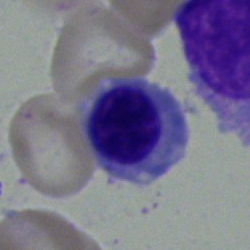
Q: Identify the cell.
A: Nucleated red blood cell.